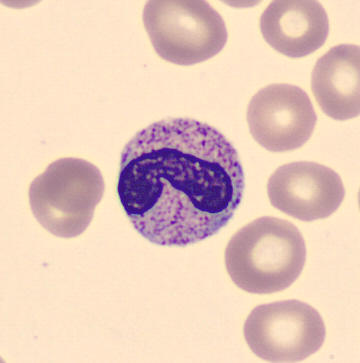 Specimen: peripheral blood film.
Cell: stab cell.
Lineage: myeloid.